40× oil immersion · May-Grünwald-Giemsa stain · bone marrow aspirate smear — 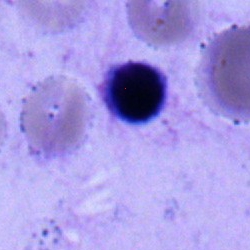
The cell shown is a lymphocyte.